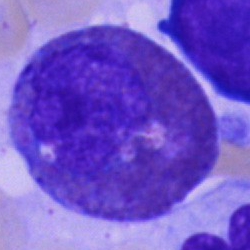
The cell type is eosinophilic granulocyte.